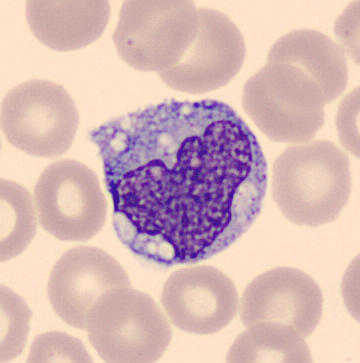

Morphological class: monocyte.